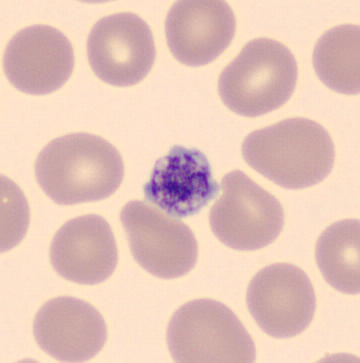 Specimen: peripheral blood smear.
Classification: platelet (thrombocyte).